Image size 250×250. Bone marrow aspirate smear — 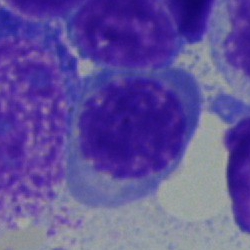

An erythroblast.